Bone marrow smear — 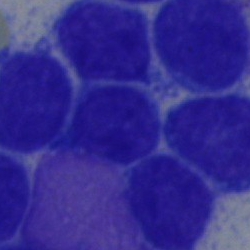Showing a lymphocyte.